Brightfield, 40× oil-immersion objective. Bone marrow smear:
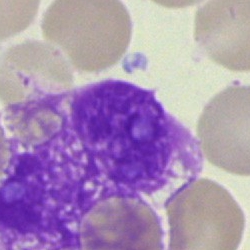
Specimen: bone marrow aspirate smear.
Classification: artifact.